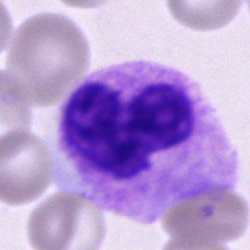 This is a segmented neutrophil.